Bone marrow aspirate smear:
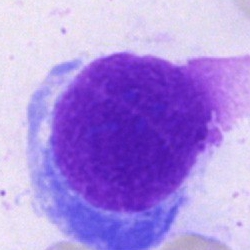

Plasmacyte.